Bone marrow smear
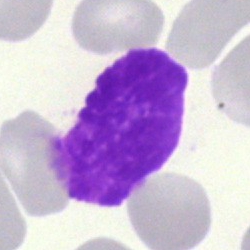

A smudge cell.